Bone marrow smear
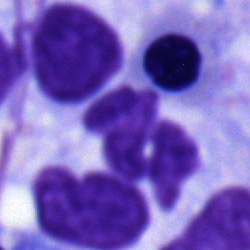Impression → neutrophil (segmented).